Bone marrow aspirate smear: 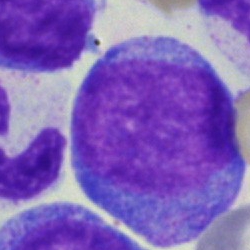

Cell at the center identified as a blast.